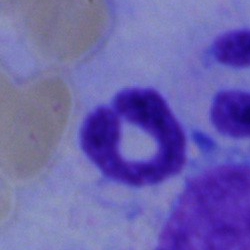 The cell shown is a neutrophil (segmented).